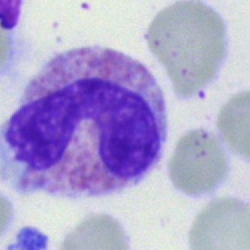Morphological class: eosinophilic granulocyte.